Peripheral blood film.
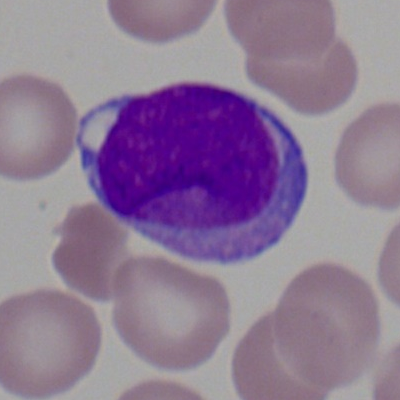
Myeloid blast.